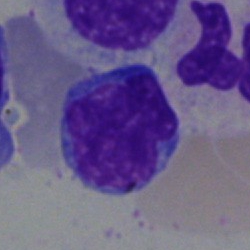
The morphological class is lymphocyte.